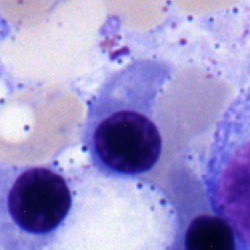 This is an erythroblast.